Pappenheim-stained. Bone marrow aspirate smear — 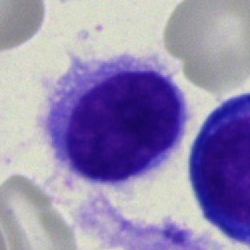This is a hairy cell.